Peripheral blood film:
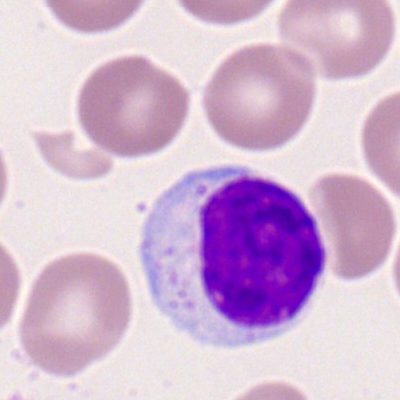

Impression — typical lymphocyte.